Bone marrow aspirate smear — 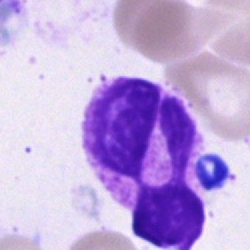
This is a polymorphonuclear neutrophil.